250 by 250 pixels. Bone marrow aspirate smear:
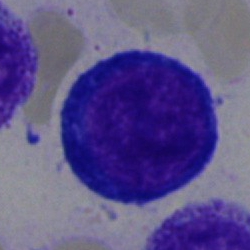Morphological class: normoblast.